May-Grünwald-Giemsa/Pappenheim stain; bone marrow smear: 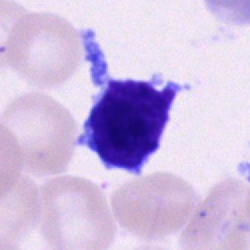Lymphocyte.